Bone marrow smear
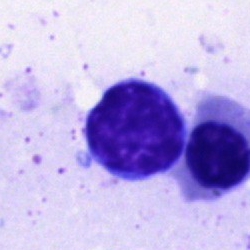

Specimen: bone marrow smear.
Morphological class: lymphocyte.